Bone marrow smear: 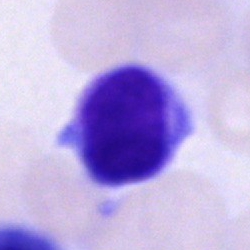
The cell is unidentifiable cell.